Bone marrow smear
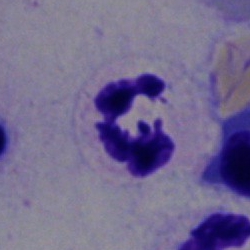

Morphology consistent with a polymorphonuclear neutrophil.